Bone marrow smear · 250×250 px:
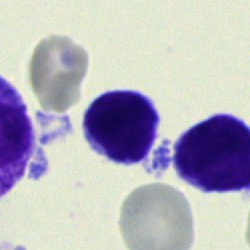

Specimen: bone marrow aspirate smear.
Cell type: lymphocyte.
Lineage: lymphoid.